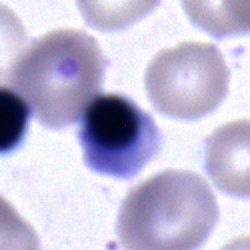This is a nucleated red cell.